Bone marrow smear
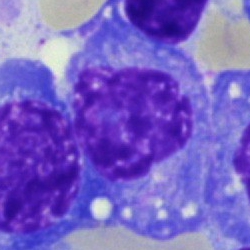 Morphology consistent with a plasma cell.